Peripheral blood film: 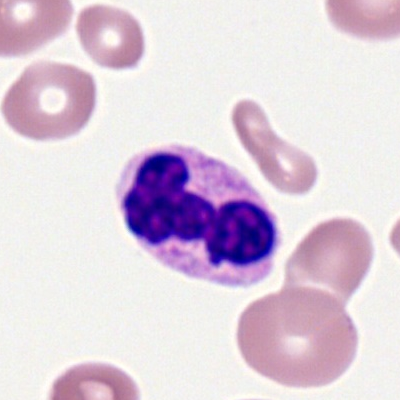
Q: What type of cell is this?
A: Polymorphonuclear neutrophil.